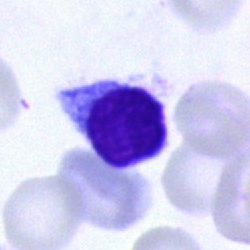Specimen: bone marrow aspirate smear.
Cell type: lymphocyte.
Lineage: lymphoid.